Bone marrow aspirate smear:
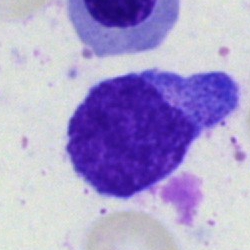 {"cell_type": "lymphocyte", "lineage": "lymphoid"}